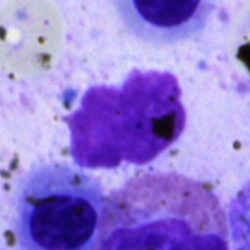 {"cell_type": "artefact"}